Bone marrow smear — 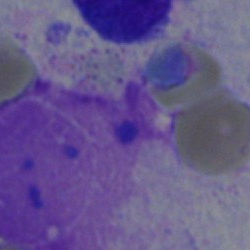
Morphology — artifact.